Bone marrow aspirate smear:
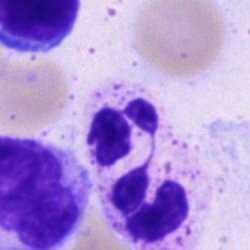 Specimen: bone marrow smear.
Cell: neutrophil (segmented).